Peripheral blood smear. Romanowsky-type stain: 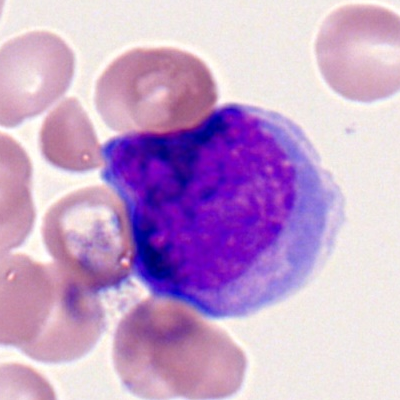

This is a myeloblast.